Bone marrow smear:
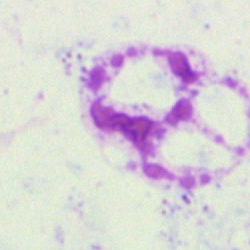

Cell: artefact.